May-Grünwald-Giemsa stain; 40× objective, oil immersion; bone marrow aspirate smear:
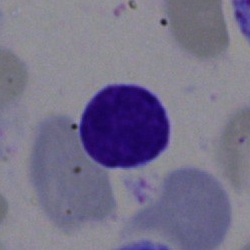 Cell at the center identified as a lymphocyte.